Bone marrow aspirate smear; May-Grünwald-Giemsa stain: 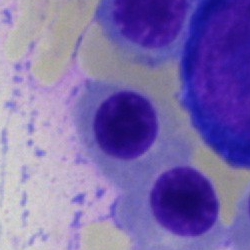 Morphological class — erythroblast.